Bone marrow aspirate smear; field centered on one cell
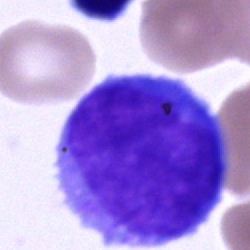

{"cell_type": "blast cell"}